Bone marrow smear.
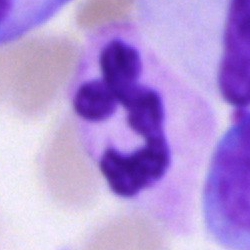

Cell = polymorphonuclear neutrophil.